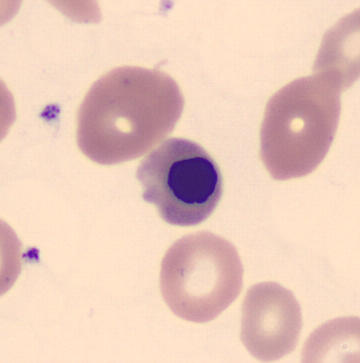Peripheral blood smear. Q: What is the morphological classification of this cell?
A: Nucleated red cell.